Bone marrow aspirate smear; cropped around one cell; brightfield microscopy, 40× oil immersion.
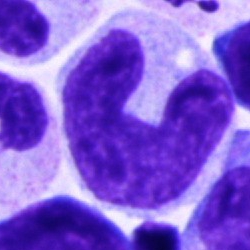Q: What is the morphological classification of this cell?
A: This is a monocyte.